Peripheral blood film; 400×400; Romanowsky-stained.
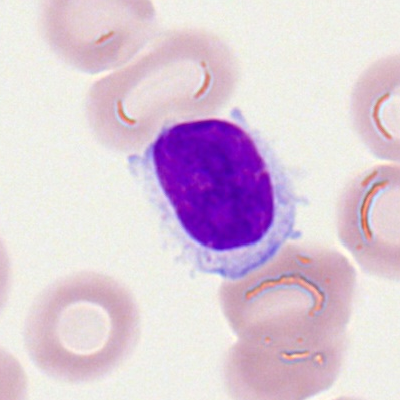
Morphology consistent with a typical lymphocyte.